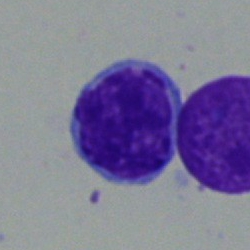Impression — lymphocyte.